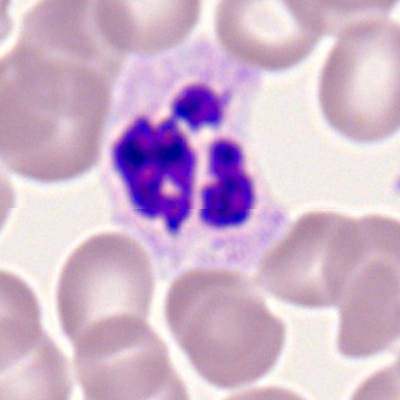

Specimen: peripheral blood smear.
Cell: polymorphonuclear neutrophil.